Bone marrow aspirate smear
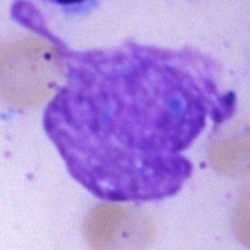Classification: artifact.